Bone marrow aspirate smear. May-Grünwald-Giemsa stain. 40× objective, oil immersion.
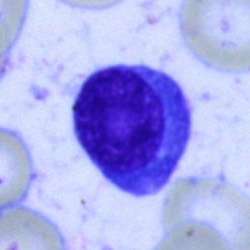

Q: What cell is this?
A: This is a plasma cell.